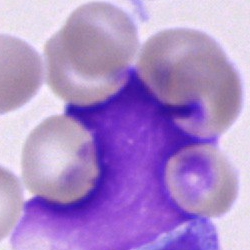Single-cell crop from a bone marrow smear: artefact.